Bone marrow aspirate smear.
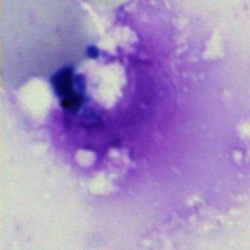Q: What is shown here?
A: It is an artifact.